Bone marrow smear; image size 250×250.
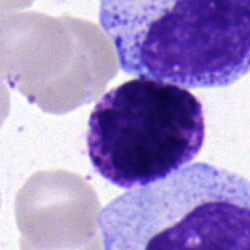 Cell at the center identified as a basophil.